Cropped around one cell; bone marrow aspirate smear — 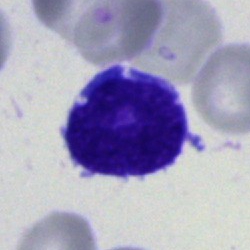Cell type — blast cell.